250×250; bone marrow smear — 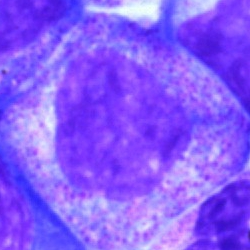Cell — myelocyte.